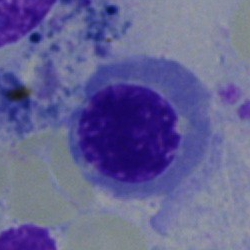 This is an erythroblast.